Bone marrow aspirate smear — 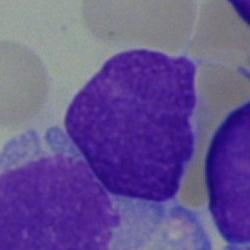 Morphology consistent with a blast.